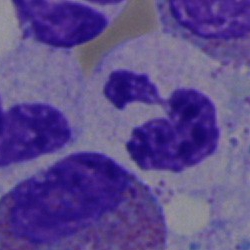

Single-cell crop from a bone marrow smear: polymorphonuclear neutrophil.